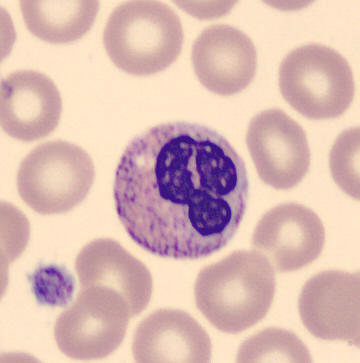

A band neutrophil. Acquisition: Peripheral blood film. Cropped around one cell.